100× oil immersion · peripheral blood film: 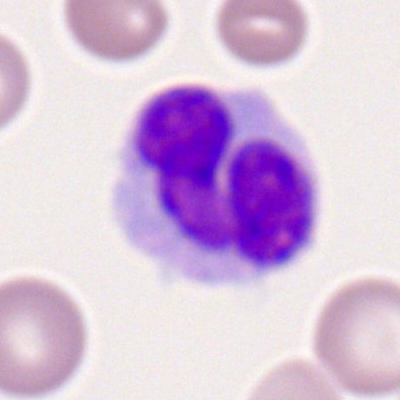Morphology — monocyte.